Bone marrow aspirate smear; brightfield microscopy, 40× oil immersion.
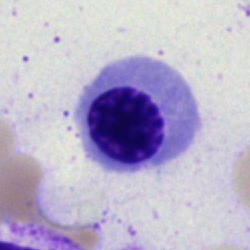 Specimen: bone marrow smear.
Cell: nucleated red blood cell.
Lineage: erythroid.